Peripheral blood smear:
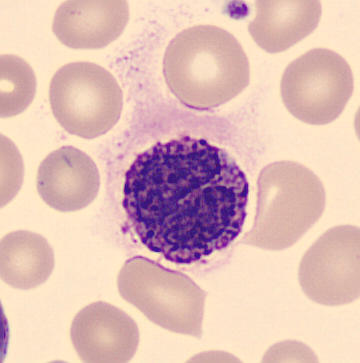Specimen: peripheral blood film.
Cell: basophil.
Lineage: myeloid.